Peripheral blood smear:
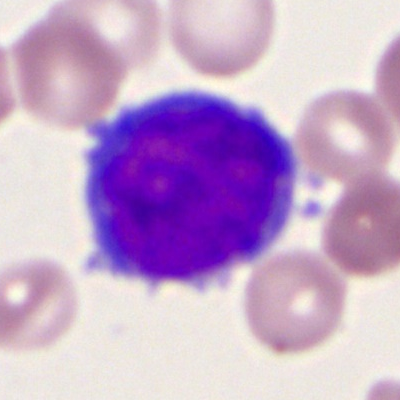
Cell type = myeloid blast.